Bone marrow aspirate smear · 40× oil immersion:
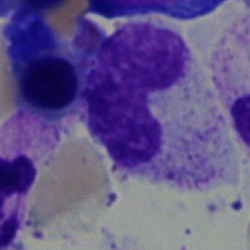

Classification = metamyelocyte.